Bone marrow aspirate smear
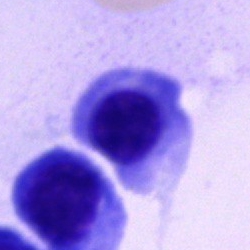 Specimen: bone marrow aspirate smear.
Morphological class: nucleated red cell.
Lineage: erythroid.